Brightfield, 40× oil-immersion objective; bone marrow smear: 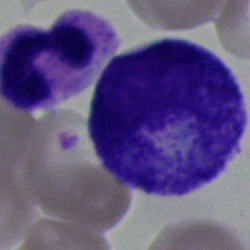Showing a progranulocyte.